Bone marrow aspirate smear · cell of interest centered in the field: 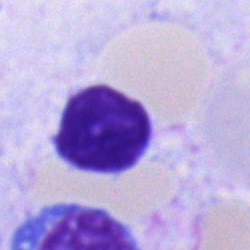
Cell at the center identified as a lymphocyte.